Peripheral blood film:
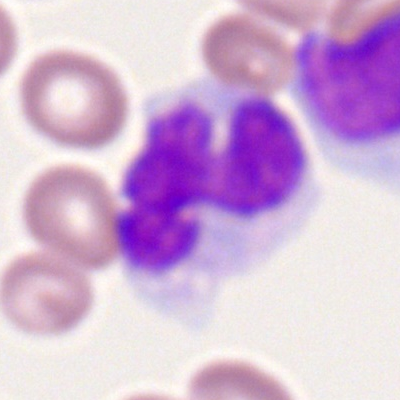 Specimen: peripheral blood smear.
Cell type: monocyte.